Bone marrow smear; Pappenheim-stained; brightfield, 40× oil-immersion objective — 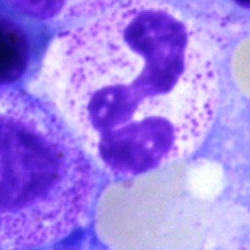 Specimen: bone marrow smear.
Cell: neutrophil (segmented).
Lineage: myeloid.